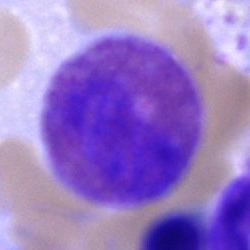

Morphology consistent with an eosinophilic granulocyte.